Bone marrow aspirate smear — 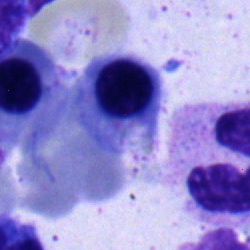 Showing an erythroblast.